Brightfield microscopy, 40× oil immersion; bone marrow smear; May-Grünwald-Giemsa/Pappenheim stain.
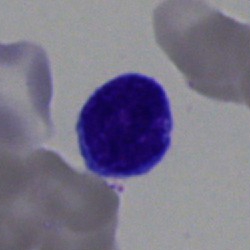

A lymphocyte.